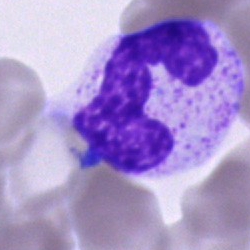

Neutrophil (band).